Bone marrow smear:
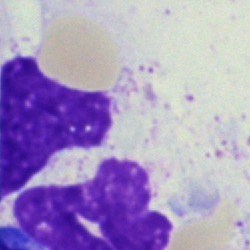Cell: artifact.